Bone marrow smear:
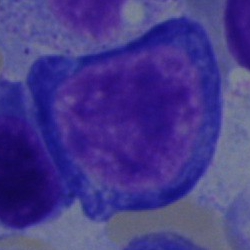

Q: What cell is this?
A: It is a proerythroblast.